Bone marrow aspirate smear. Image size 250×250. May-Grünwald-Giemsa stain.
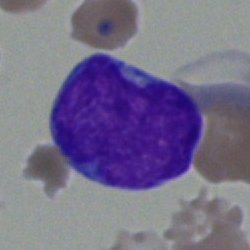
Morphology → blast.